MGG-stained; bone marrow aspirate smear; 250×250: 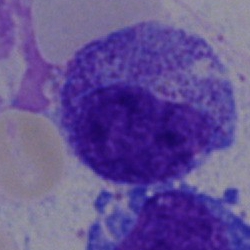 The cell is promyelocyte.